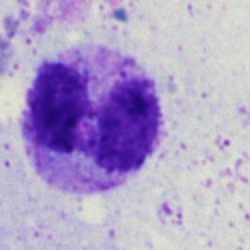 Neutrophil (segmented).